Peripheral blood film: 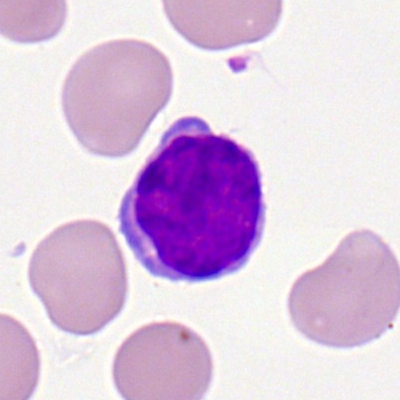

Cell at the center identified as a typical lymphocyte.